250×250 px. Bone marrow aspirate smear
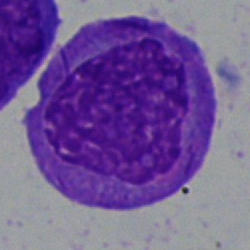
Morphology → progranulocyte.